250 by 250 pixels. Bone marrow aspirate smear. Field centered on one cell:
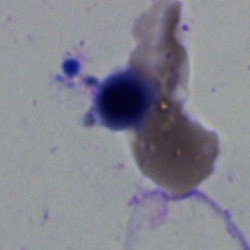
Morphology → erythroblast.